Bone marrow smear: 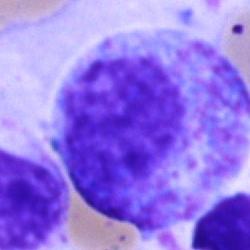{"cell_type": "progranulocyte", "lineage": "myeloid"}